Peripheral blood film: 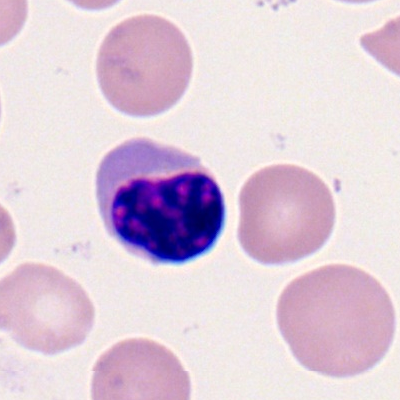 An erythroblast.